100× objective, oil immersion; peripheral blood smear
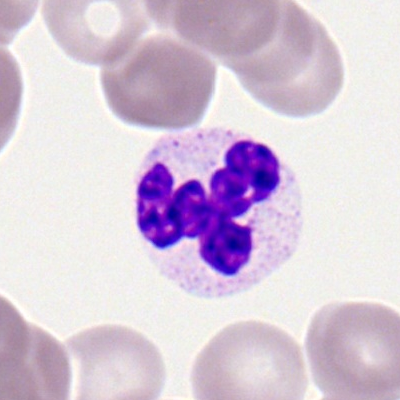Q: Which cell type is shown here?
A: This is a polymorphonuclear neutrophil.